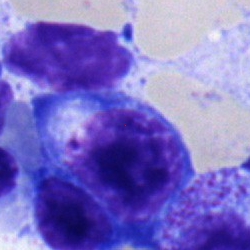

Specimen: bone marrow smear.
Classification: nucleated red blood cell.